Bone marrow aspirate smear: 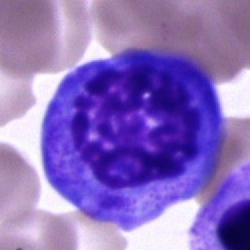{"cell_type": "promyelocyte", "lineage": "myeloid"}